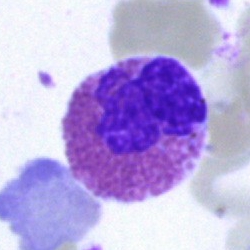

Morphology consistent with an eosinophilic granulocyte.